Bone marrow smear; single-cell crop.
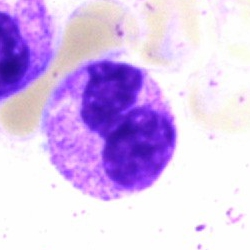 Cell type — neutrophil (segmented).